Bone marrow aspirate smear · 250 by 250 pixels:
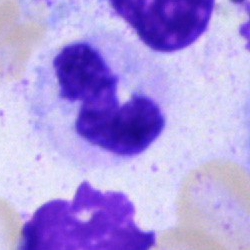Q: Identify the cell.
A: This is a neutrophil (segmented).